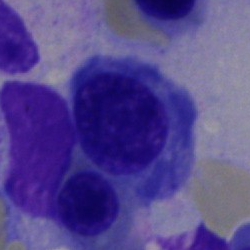

A nucleated red cell on a bone marrow smear.